Bone marrow smear: 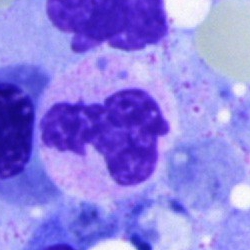 Impression → polymorphonuclear neutrophil.